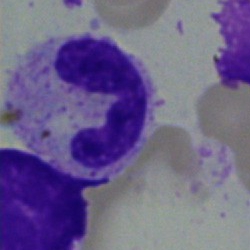Bone marrow aspirate smear, cell at the center — stab cell.